Bone marrow smear — 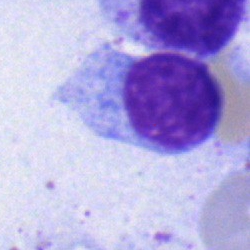 Morphology — lymphocyte.